Bone marrow aspirate smear: 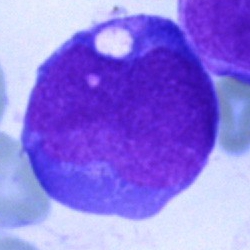{"cell_type": "blast"}